Bone marrow smear — 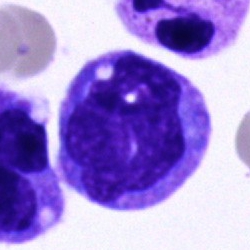 {"cell_type": "monocyte", "lineage": "myeloid"}